Bone marrow aspirate smear. 40× oil immersion. Cropped around one cell — 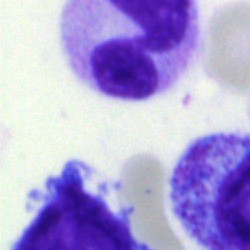

Specimen: bone marrow aspirate smear.
Cell: promyelocyte.
Lineage: myeloid.